Bone marrow smear; 250 by 250 pixels; field centered on one cell.
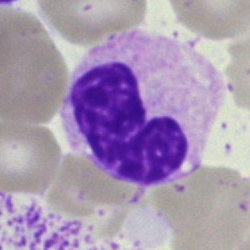
Q: What cell is this?
A: Neutrophil (segmented).